Cropped around one cell. Bone marrow smear: 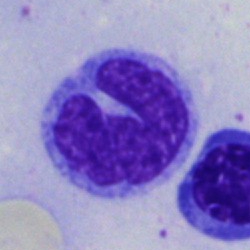
Q: What type of cell is this?
A: Monocyte.